Bone marrow aspirate smear — 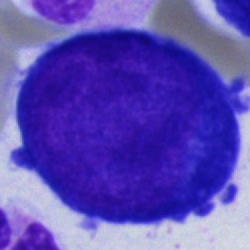

A pronormoblast.